250×250; brightfield microscopy, 40× oil immersion; bone marrow smear.
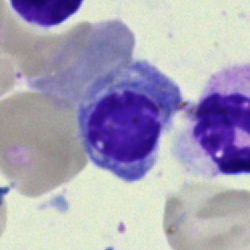
Showing a nucleated red blood cell.